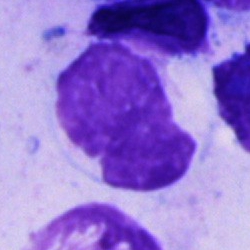

{"cell_type": "artefact"}